Bone marrow aspirate smear
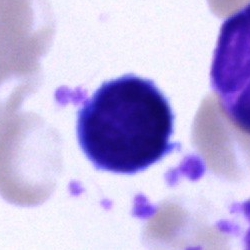 Impression — unidentifiable cell.